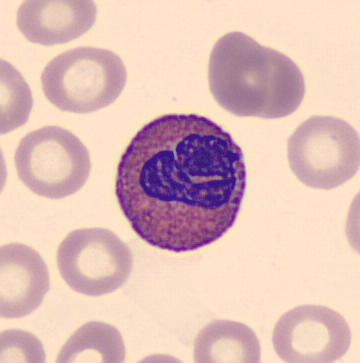Acquisition: Peripheral blood film.
Classification: eosinophil.